Field centered on one cell · peripheral blood smear
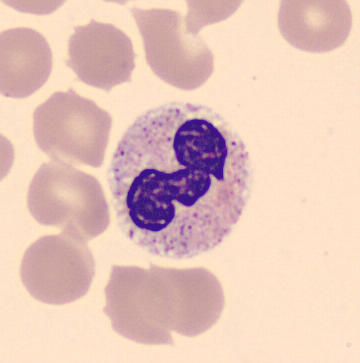
Morphology consistent with a neutrophil (segmented).